Bone marrow smear.
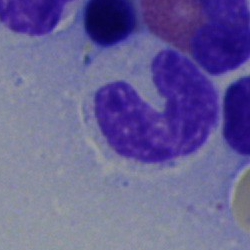 Morphological class — band neutrophil.